250 by 250 pixels. Bone marrow aspirate smear. Field centered on one cell — 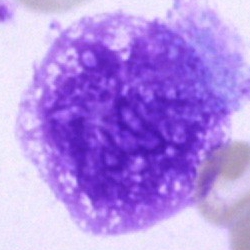

The cell is artefact.